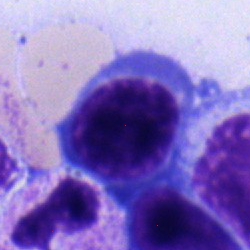 Cell at the center identified as an erythroblast.